Bone marrow smear: 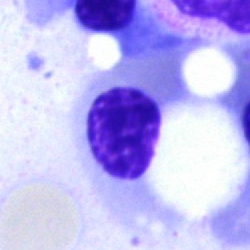
Morphology — nucleated red cell.